Brightfield, 40× oil-immersion objective; bone marrow aspirate smear; 250×250.
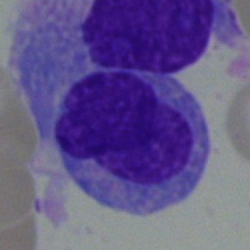

Showing a plasma cell.